Bone marrow aspirate smear — 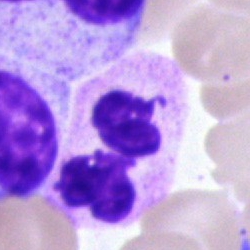
A polymorphonuclear neutrophil.